Bone marrow aspirate smear: 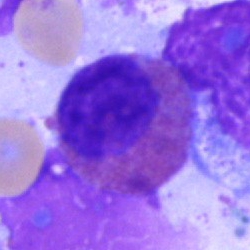 Specimen: bone marrow aspirate smear.
Classification: eosinophilic granulocyte.